Peripheral blood film: 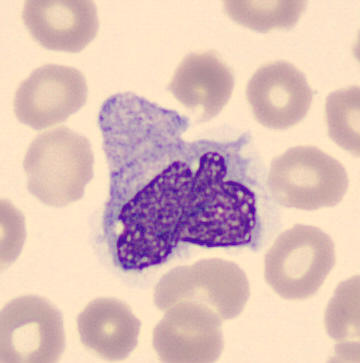 Monocyte.